Bone marrow smear — 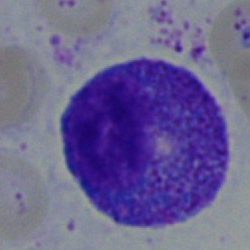 Cell at the center identified as a progranulocyte.